Peripheral blood film: 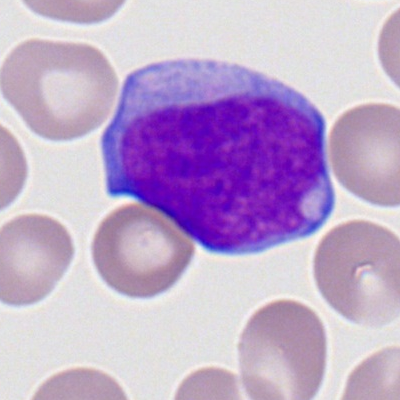The classification is myeloid blast.